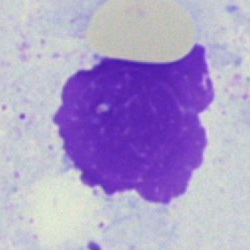 Cell at the center identified as an artifact.